Bone marrow smear; image size 250×250; brightfield microscopy, 40× oil immersion
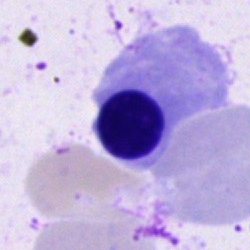
Impression → nucleated red cell.